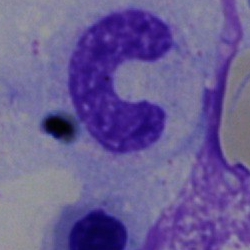Single-cell crop from a bone marrow smear: band-form neutrophil.